Bone marrow aspirate smear — 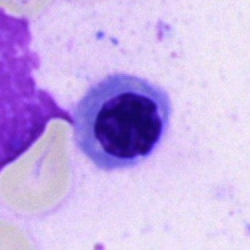The morphological class is nucleated red cell.